Bone marrow aspirate smear:
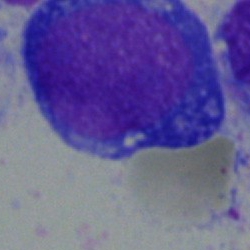

Q: Which cell type is shown here?
A: This is a blast.